Bone marrow smear. 40× oil immersion. MGG-stained.
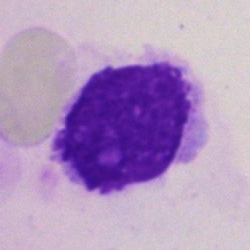Artefact.